Cropped around one cell. Bone marrow smear
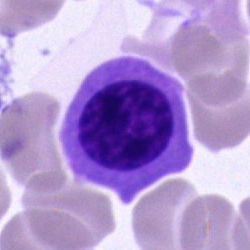
Morphological class — normoblast.